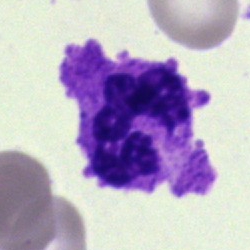 Specimen: bone marrow smear.
Cell: neutrophil (segmented).
Lineage: myeloid.